Bone marrow aspirate smear:
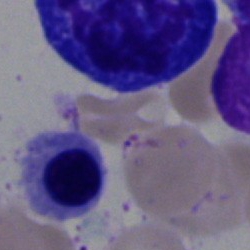Morphology — nucleated red cell.